Bone marrow aspirate smear. Field centered on one cell
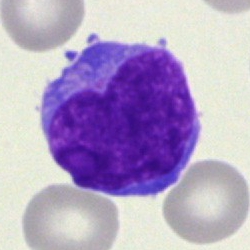Blast cell.